Pappenheim-stained; bone marrow smear
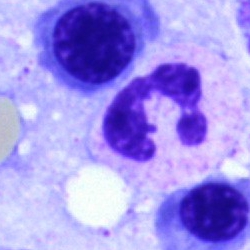

Classification: neutrophil (segmented).